Bone marrow smear; brightfield, 40× oil-immersion objective:
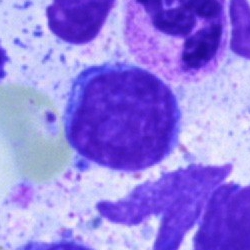 {"cell_type": "lymphocyte"}